Bone marrow aspirate smear.
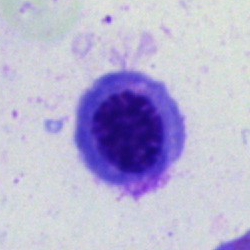
The cell is erythroblast.